Bone marrow smear.
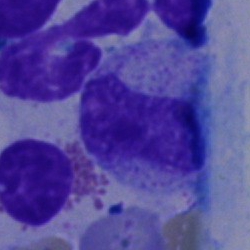
Morphology — band neutrophil.